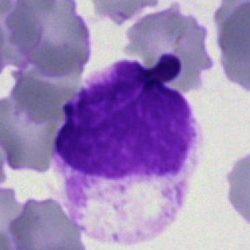
The cell type is artifact.